Bone marrow aspirate smear; field centered on one cell; 40× oil immersion:
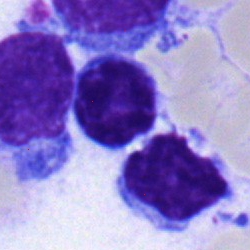Lymphocyte.